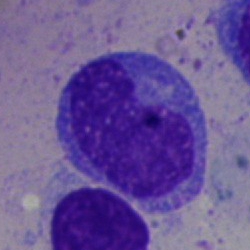Morphology — monocyte.